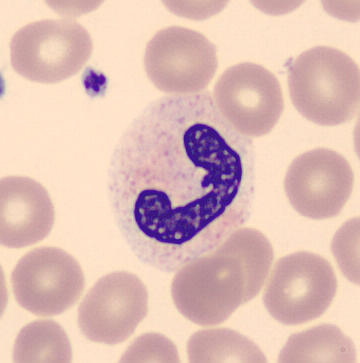Specimen: peripheral blood film.
Morphological class: band neutrophil.
Lineage: myeloid.